Bone marrow aspirate smear: 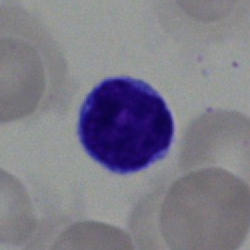 Q: Identify the cell.
A: It is a lymphocyte.